Romanowsky-type stain · peripheral blood smear:
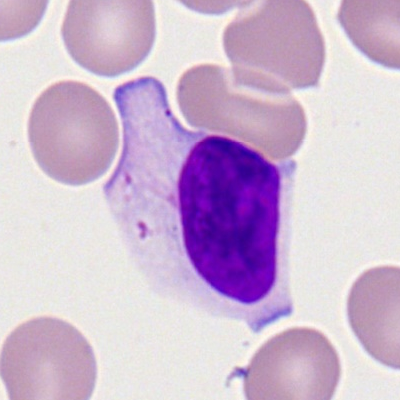Showing a typical lymphocyte.